Brightfield microscopy, 40× oil immersion. Bone marrow aspirate smear. 250 by 250 pixels:
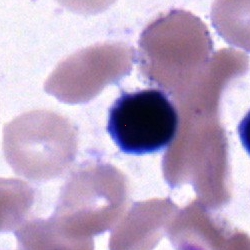
{"cell_type": "lymphocyte", "lineage": "lymphoid"}